Imaged on a CellaVision DM96 analyser · MGG stain · peripheral blood smear: 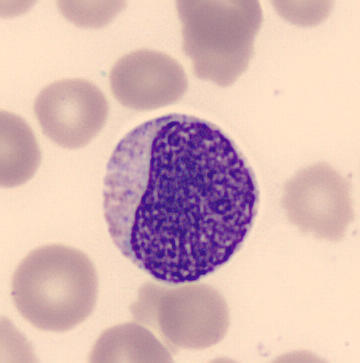 Q: Identify the cell.
A: This is a myelocyte.